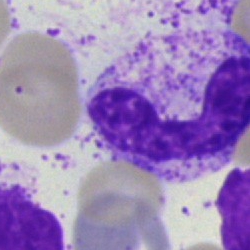
Specimen: bone marrow aspirate smear.
Cell: segmented neutrophil.
Lineage: myeloid.